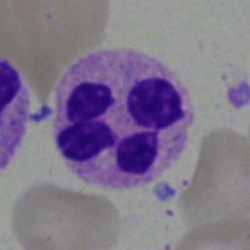
Specimen: bone marrow smear.
Cell type: segmented neutrophil.
Lineage: myeloid.